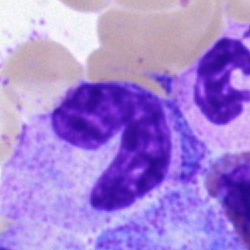 Cell = neutrophil (band).